Bone marrow smear: 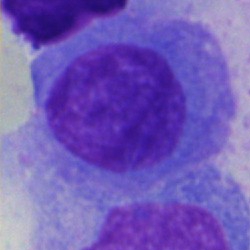Specimen: bone marrow smear.
Morphological class: plasma cell.
Lineage: lymphoid.